Bone marrow smear. Brightfield, 40× oil-immersion objective — 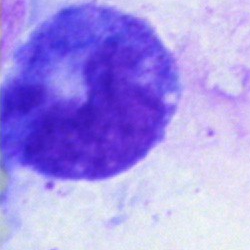

{"cell_type": "monocyte"}